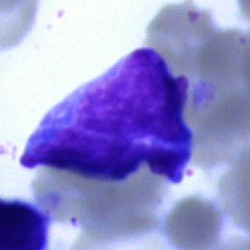Cell — immature lymphocyte.